Bone marrow aspirate smear; 250×250:
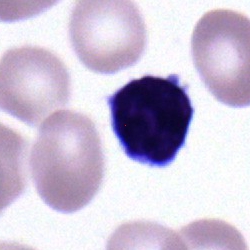 This is a lymphocyte.